Bone marrow smear:
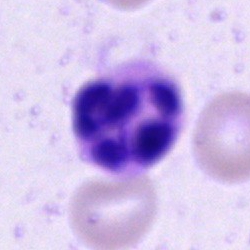 Morphology consistent with a segmented neutrophil.